Bone marrow aspirate smear · 250×250 px — 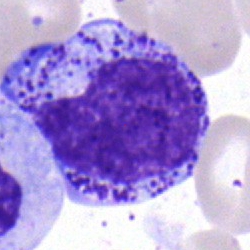

Myelocyte.